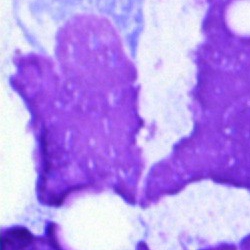

Cell: artefact.